MGG-stained. Bone marrow aspirate smear.
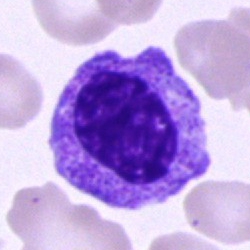

Myelocyte.